40× oil immersion. Bone marrow aspirate smear. 250 by 250 pixels.
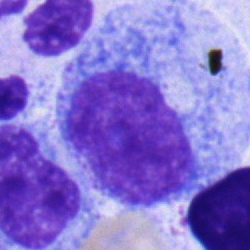
A progranulocyte.